100× objective, oil immersion · peripheral blood smear
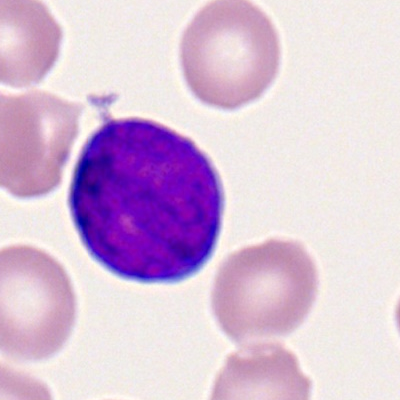 Morphological class — myeloid blast.